Bone marrow aspirate smear
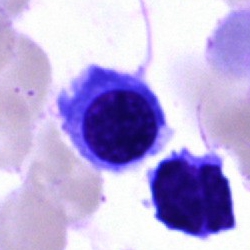
Showing a normoblast.